Bone marrow smear: 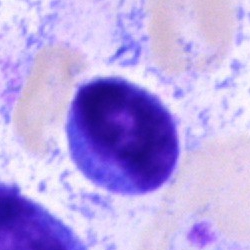 Cell at the center identified as a blast.